MGG-stained; bone marrow smear — 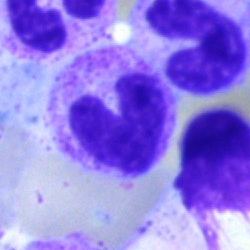

The morphological class is band-form neutrophil.